250×250. 40× oil immersion. Bone marrow aspirate smear.
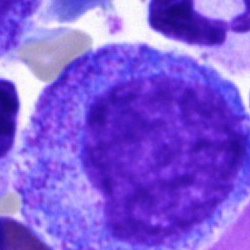 Q: What is the morphological classification of this cell?
A: Promyelocyte.